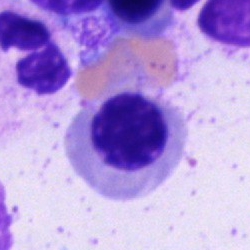

Cell type — normoblast.